Bone marrow smear.
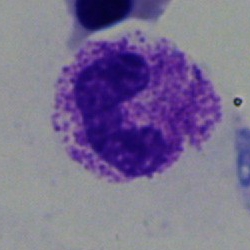Cell at the center identified as a band neutrophil.